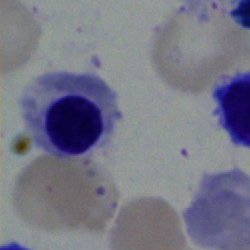

Cell = erythroblast.